Bone marrow aspirate smear:
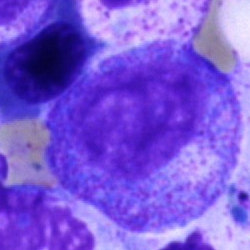
Cell: promyelocyte.